Bone marrow smear: 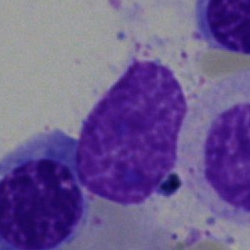{"cell_type": "artifact"}